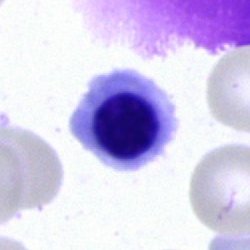

Nucleated red blood cell.